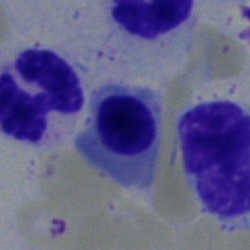Morphological class = nucleated red blood cell.